Bone marrow aspirate smear
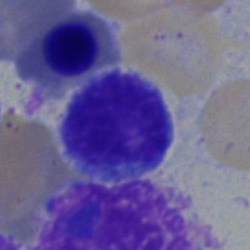
Morphology consistent with a lymphocyte.